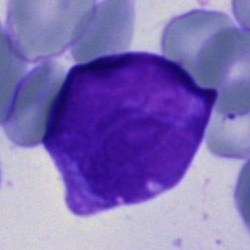Q: What type of cell is this?
A: A blast.